Bone marrow aspirate smear.
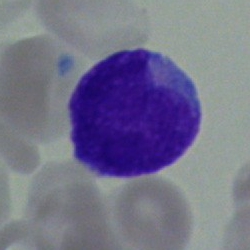 The classification is blast cell.